Peripheral blood film
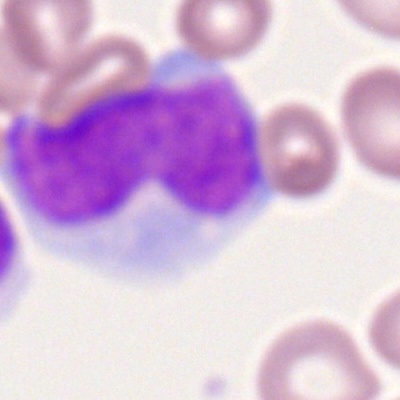Q: What type of cell is this?
A: Monocyte.